Bone marrow smear.
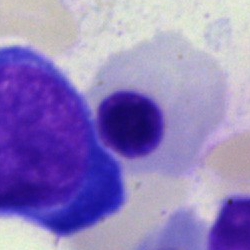 Q: What cell is this?
A: This is a normoblast.